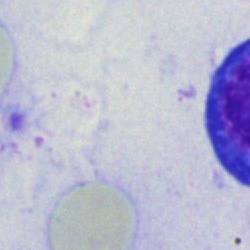Bone marrow aspirate smear, cell at the center — unidentifiable cell.